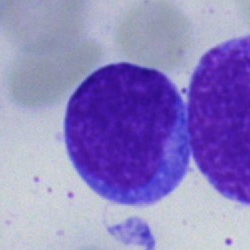Bone marrow aspirate smear, cell at the center — lymphocyte.